Bone marrow aspirate smear; image size 250×250
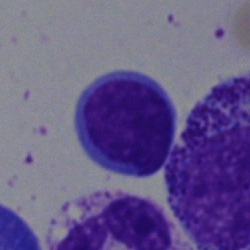
Q: Which cell type is shown here?
A: This is a lymphocyte.